250×250. Bone marrow aspirate smear — 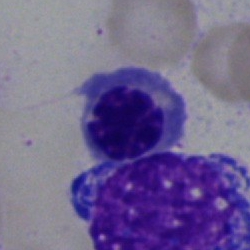Cell type: nucleated red blood cell.